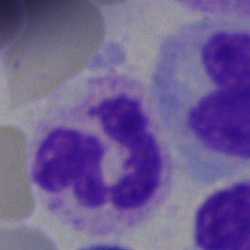

Classification: neutrophil (segmented).